Bone marrow aspirate smear:
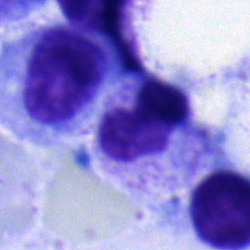
The cell shown is a neutrophil (band).